Bone marrow smear
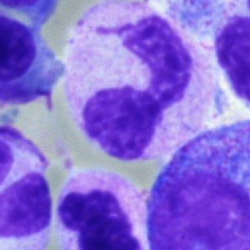

Morphological class = segmented neutrophil.